Bone marrow aspirate smear.
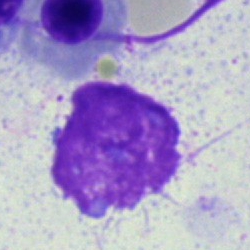Specimen: bone marrow aspirate smear.
Morphological class: artifact.